40× oil immersion; bone marrow aspirate smear; single-cell crop: 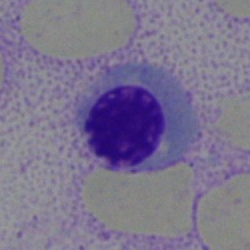

Classification: normoblast.